Bone marrow aspirate smear
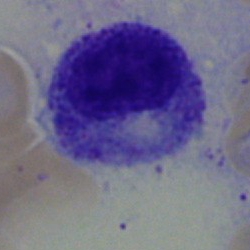 Showing a myelocyte.